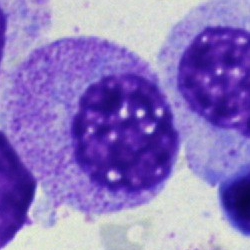

Q: What is shown here?
A: This is a myelocyte.